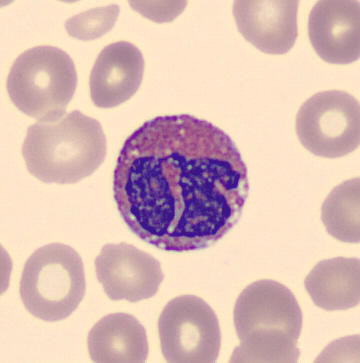Preparation: Cropped around one cell · peripheral blood film.
Cell at the center identified as an eosinophil.